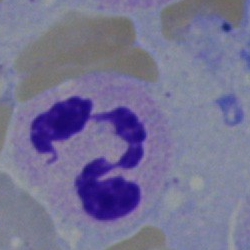

Bone marrow aspirate smear, cell at the center — polymorphonuclear neutrophil.